Pappenheim-stained; bone marrow aspirate smear
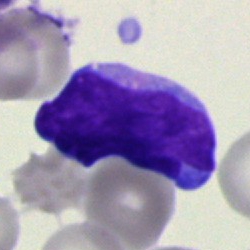
{"cell_type": "blast cell"}